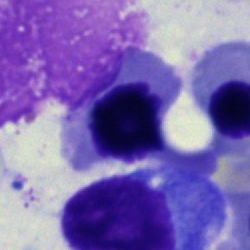
Classification: nucleated red cell.